Bone marrow aspirate smear
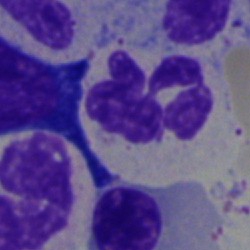Neutrophil (segmented).